Bone marrow smear; MGG-stained.
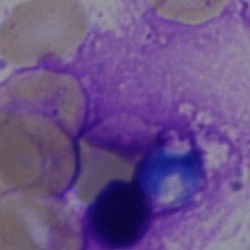 {"cell_type": "artifact"}